Bone marrow aspirate smear:
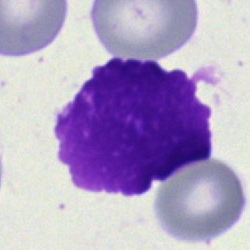
The cell shown is an artifact.